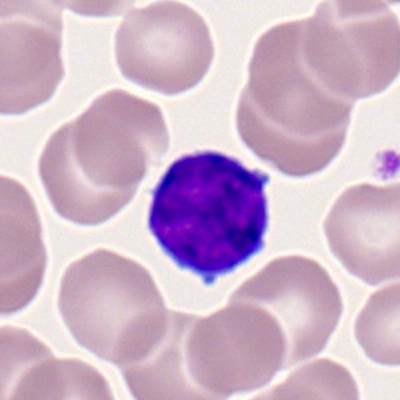

Showing a typical lymphocyte.